Bone marrow smear:
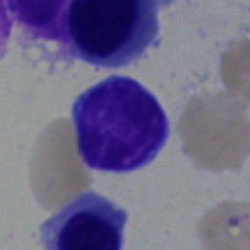

{"cell_type": "lymphocyte"}